Bone marrow aspirate smear: 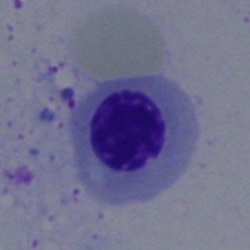An erythroblast.